Bone marrow smear. Image size 250×250:
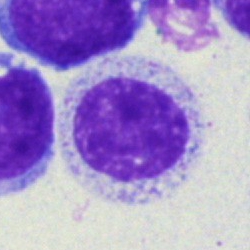
Cell at the center identified as a metamyelocyte.